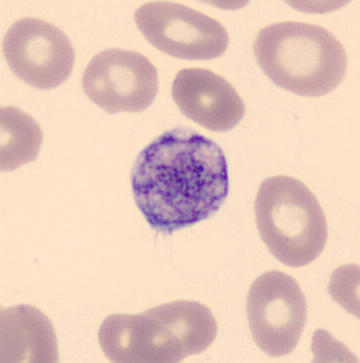 Cell type = thrombocyte.